Bone marrow smear
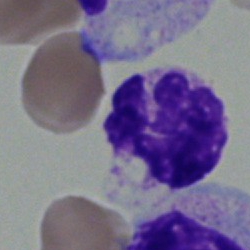 Q: What is the morphological classification of this cell?
A: It is a neutrophil (segmented).